Bone marrow aspirate smear:
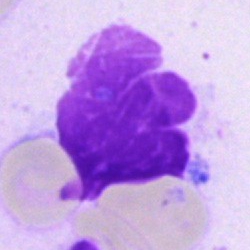
Specimen: bone marrow aspirate smear.
Cell: artifact.